Bone marrow smear. 250×250. 40× oil immersion: 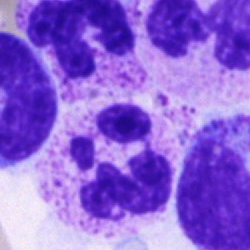

Cell — neutrophil (segmented).